Bone marrow smear. Brightfield microscopy, 40× oil immersion — 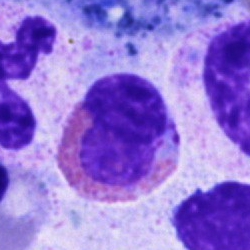 {"cell_type": "eosinophil", "lineage": "myeloid"}